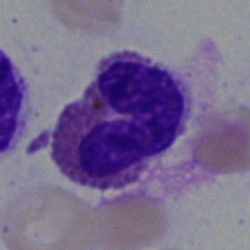 Q: What is shown here?
A: This is an eosinophilic granulocyte.